Field centered on one cell; bone marrow aspirate smear:
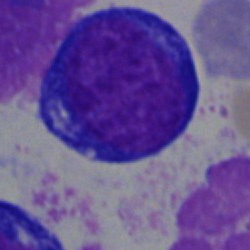

Morphology consistent with a pronormoblast.